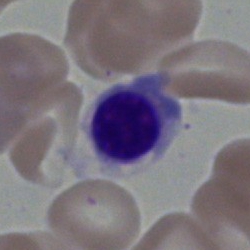A normoblast on a bone marrow smear.